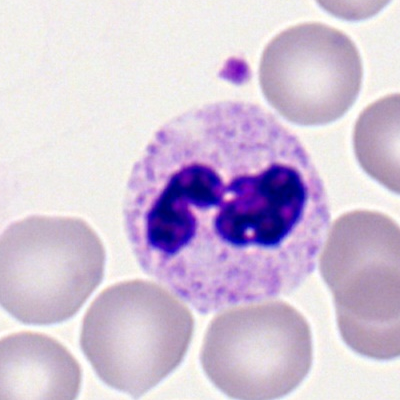Peripheral blood film, cell at the center — polymorphonuclear neutrophil.